Bone marrow smear; May-Grünwald-Giemsa/Pappenheim stain; 250×250 px:
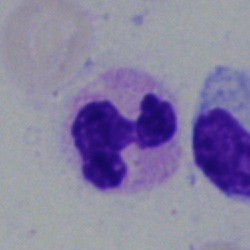 Cell type = polymorphonuclear neutrophil.